Peripheral blood smear; Romanowsky-type stain; brightfield, 100× oil-immersion objective:
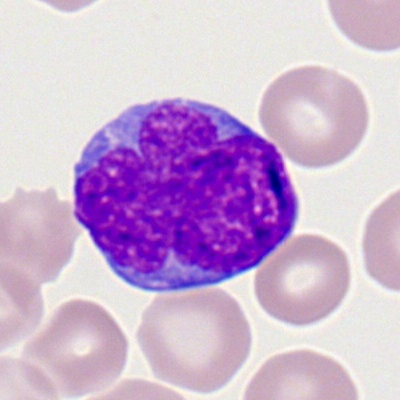

Cell type: myeloblast.